Bone marrow aspirate smear:
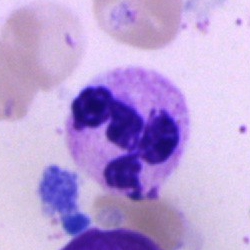

Morphology — segmented neutrophil.